Bone marrow smear
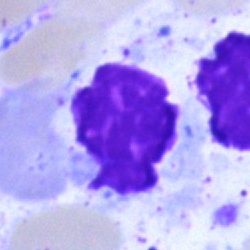Cell at the center identified as an artifact.